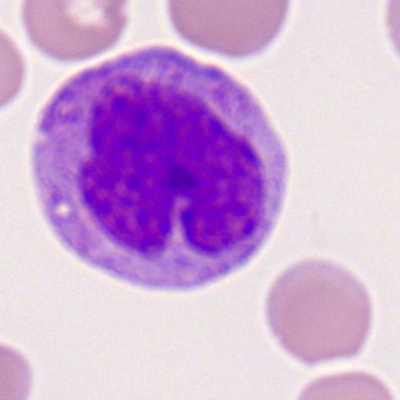Classification = monocyte.